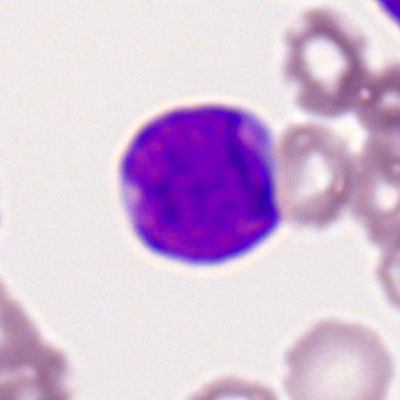A myeloblast.